250 by 250 pixels; bone marrow smear:
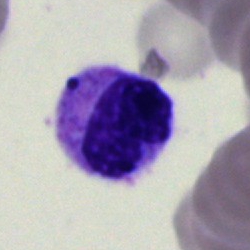 The cell type is metamyelocyte.